Bone marrow smear:
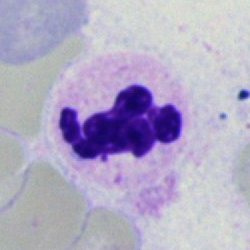
Cell — polymorphonuclear neutrophil.